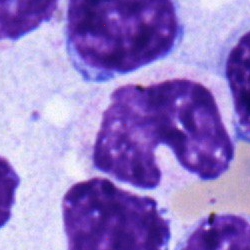
Showing a metamyelocyte.